Bone marrow smear; single-cell crop
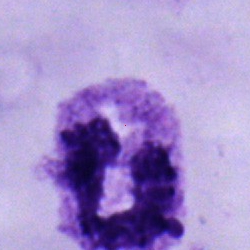

Q: What type of cell is this?
A: It is a neutrophil (segmented).